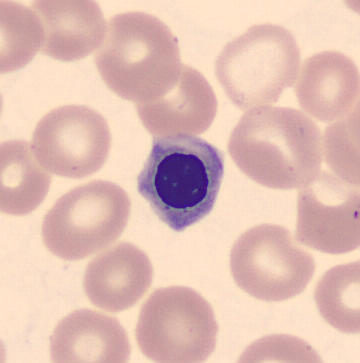Q: What type of cell is this?
A: An erythroblast.